Bone marrow smear · 250×250 · single-cell crop
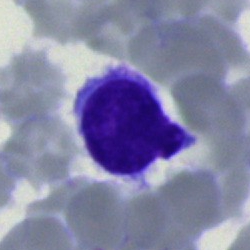 A lymphocyte.